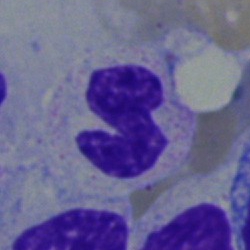Specimen: bone marrow aspirate smear.
Morphological class: stab cell.
Lineage: myeloid.